Bone marrow aspirate smear; 40× oil immersion; field centered on one cell.
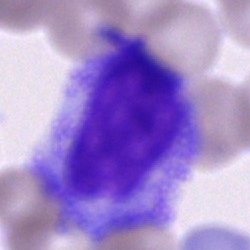Specimen: bone marrow aspirate smear.
Classification: unidentifiable cell.